Field centered on one cell; bone marrow smear — 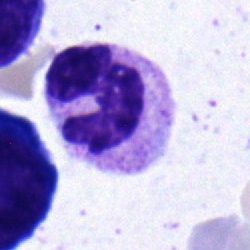
The classification is polymorphonuclear neutrophil.